Bone marrow smear.
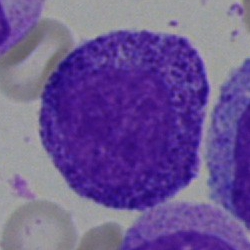
Impression — promyelocyte.